250×250 px; cell of interest centered in the field; bone marrow smear: 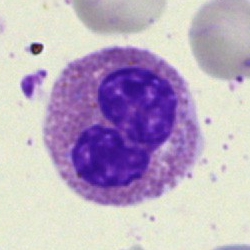
Morphological class — eosinophilic granulocyte.